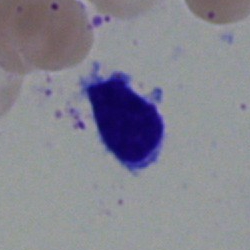 {"cell_type": "lymphocyte", "lineage": "lymphoid"}